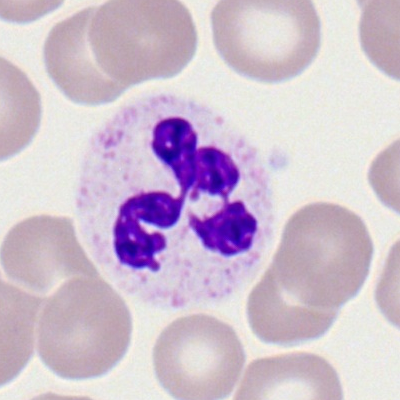A neutrophil (segmented).